40× objective, oil immersion · cropped around one cell · bone marrow aspirate smear:
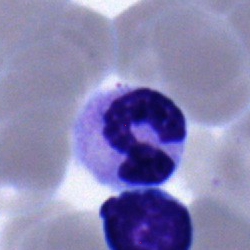 Q: Which cell type is shown here?
A: A neutrophil (segmented).